40× objective, oil immersion; bone marrow aspirate smear:
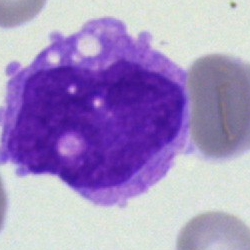
This is a monocyte.